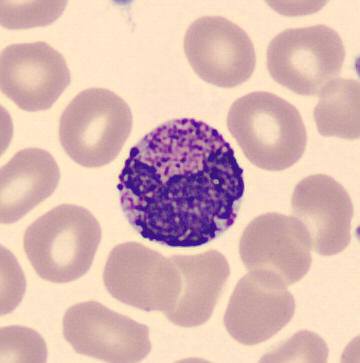 Specimen: peripheral blood smear.
Morphological class: basophilic granulocyte.
Lineage: myeloid.